Peripheral blood film: 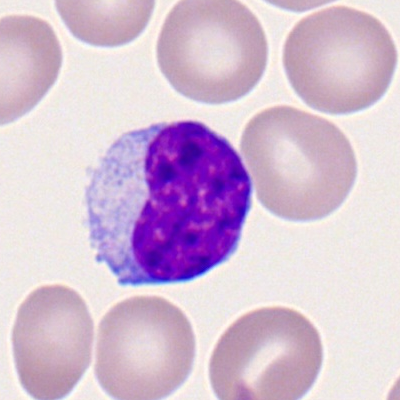Q: Which cell type is shown here?
A: A lymphocyte.